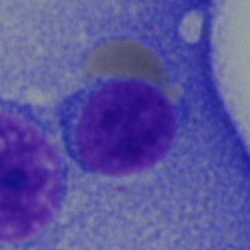 Morphology consistent with a lymphocyte.